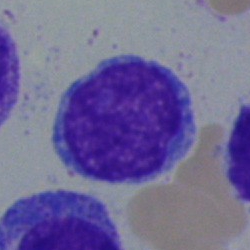Single-cell crop from a bone marrow smear: lymphocyte.